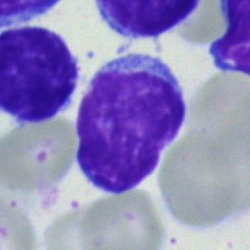 Q: What cell is this?
A: It is a lymphocyte.